Bone marrow smear.
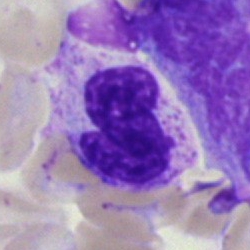

{"cell_type": "polymorphonuclear neutrophil"}